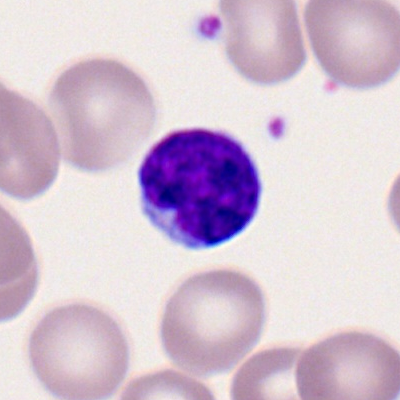
Peripheral blood smear showing a typical lymphocyte.